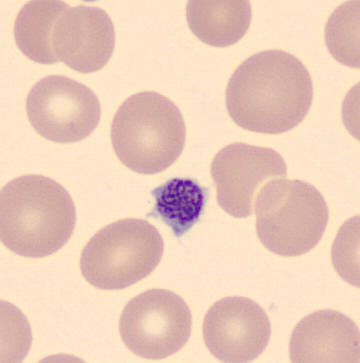Image: Peripheral blood film; image size 360×363.

Identified as a thrombocyte.